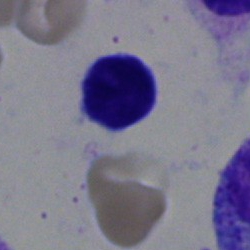
Lymphocyte.